Bone marrow smear: 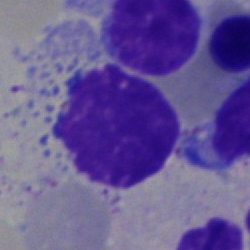Cell type — artifact.